Bone marrow smear. 40× objective, oil immersion: 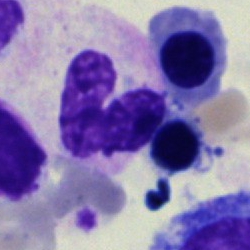Impression → segmented neutrophil.